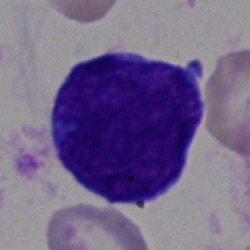 Morphology → blast.